Bone marrow aspirate smear:
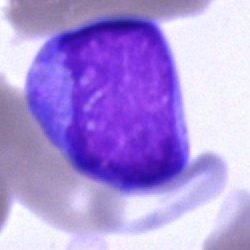

Morphology consistent with a blast cell.